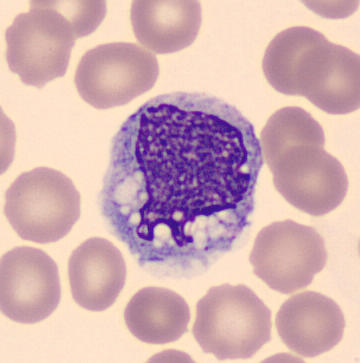

Specimen: peripheral blood smear.
Classification: monocyte.